Bone marrow aspirate smear. May-Grünwald-Giemsa/Pappenheim stain
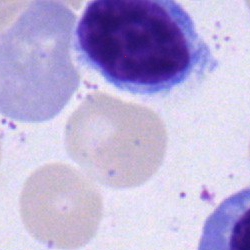Morphology consistent with a lymphocyte.